Bone marrow smear. 40× objective, oil immersion
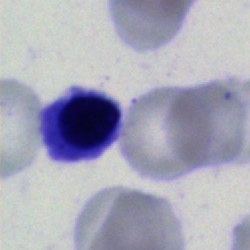The cell shown is an erythroblast.